Bone marrow aspirate smear — 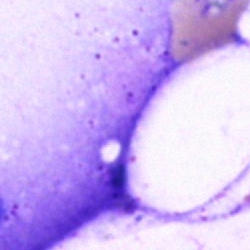

Showing an artifact.